Peripheral blood film · 400 by 400 pixels:
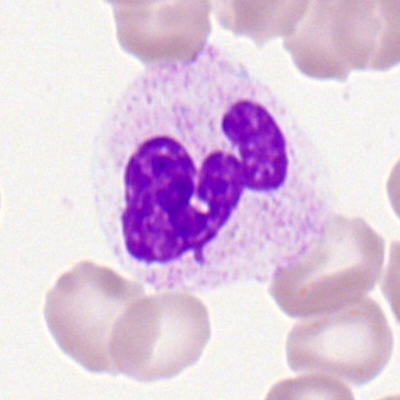

Q: Which cell type is shown here?
A: Neutrophil (segmented).